MGG-stained · bone marrow aspirate smear.
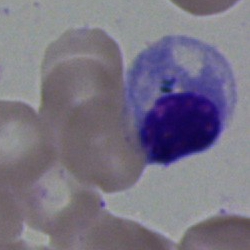Morphological class — nucleated red blood cell.